Bone marrow smear:
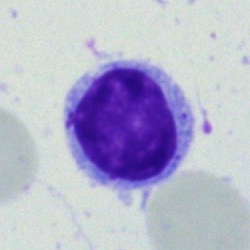

Impression → lymphocyte.